Bone marrow smear. Pappenheim-stained.
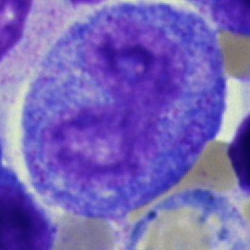

Impression — promyelocyte.